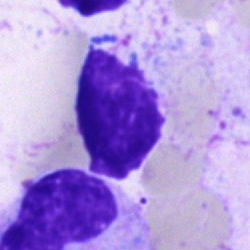Morphological class: artefact.